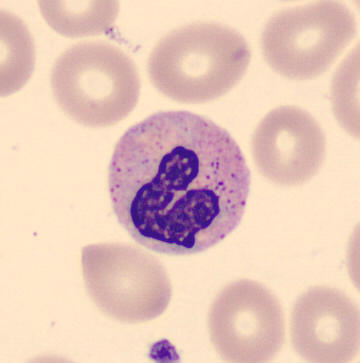The cell is band neutrophil.